Brightfield microscopy, 40× oil immersion. Field centered on one cell. Bone marrow aspirate smear:
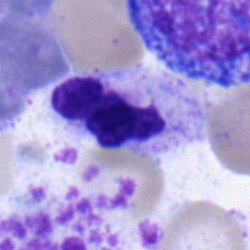 This is a segmented neutrophil.